250 by 250 pixels. Bone marrow aspirate smear. Brightfield microscopy, 40× oil immersion
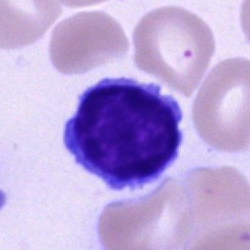 Classification: lymphocyte.